Bone marrow smear
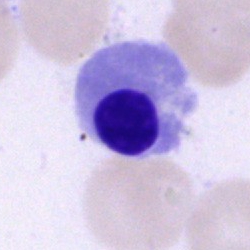A normoblast.